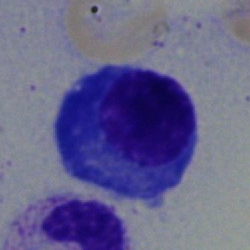

Specimen: bone marrow aspirate smear.
Classification: plasma cell.
Lineage: lymphoid.